MGG-stained; bone marrow smear — 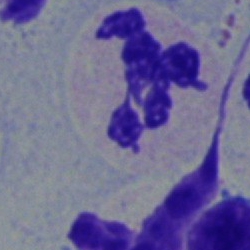 Cell: neutrophil (segmented).